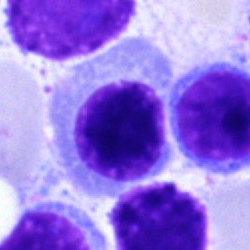 Impression → nucleated red blood cell.